Bone marrow smear; brightfield, 40× oil-immersion objective
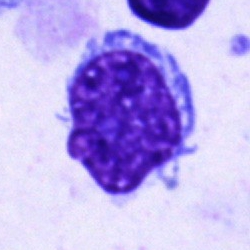
This is a promyelocyte.